Bone marrow smear: 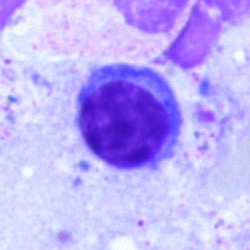
Impression → lymphocyte.